Peripheral blood film: 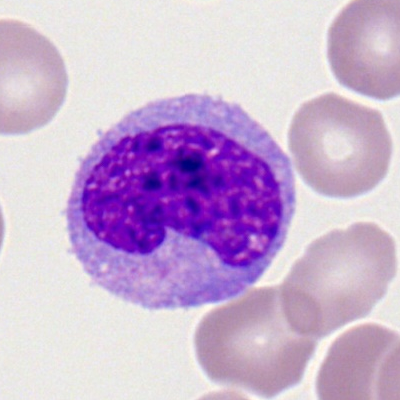 Cell at the center identified as a monocyte.